Bone marrow smear — 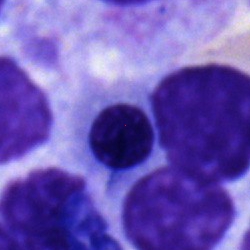Erythroblast.